40× oil immersion; 250 by 250 pixels; bone marrow aspirate smear.
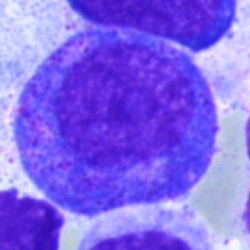
Morphology — progranulocyte.